Bone marrow aspirate smear.
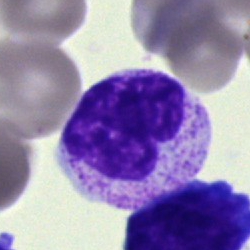
Q: Identify the cell.
A: A metamyelocyte.